Bone marrow smear
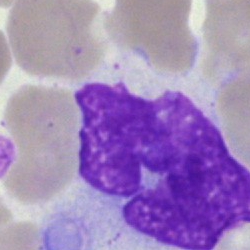
Specimen: bone marrow aspirate smear.
Cell type: artefact.